Bone marrow smear; brightfield microscopy, 40× oil immersion:
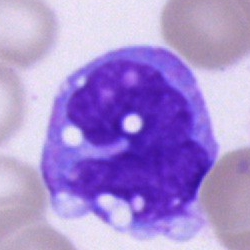

Q: What cell is this?
A: Monocyte.